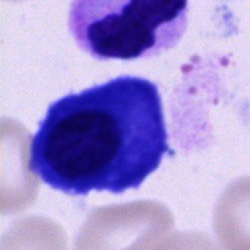 Morphology — plasmacyte.